Bone marrow smear.
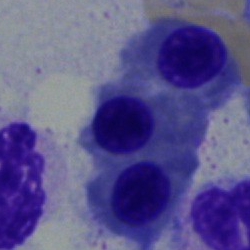
Specimen: bone marrow smear.
Classification: nucleated red blood cell.
Lineage: erythroid.